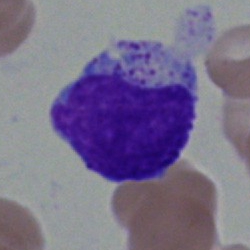

Q: What type of cell is this?
A: This is a lymphocyte.